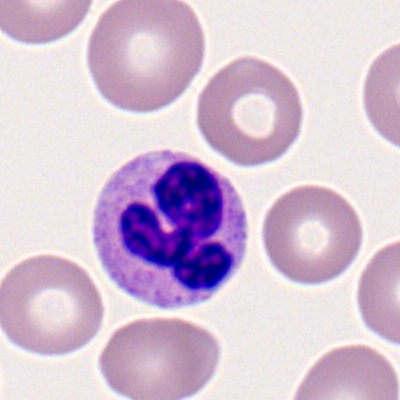 Q: What is the morphological classification of this cell?
A: Neutrophil (segmented).